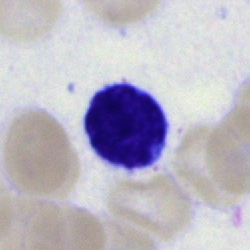
Specimen: bone marrow smear.
Morphological class: lymphocyte.